Bone marrow smear.
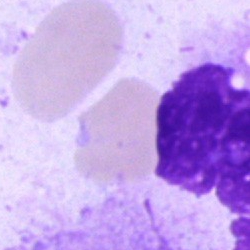

Q: What is shown here?
A: An artifact.